Bone marrow smear. Cell of interest centered in the field. May-Grünwald-Giemsa/Pappenheim stain
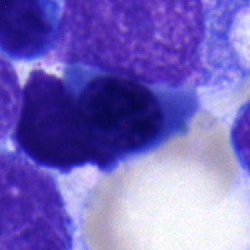
Specimen: bone marrow aspirate smear.
Cell type: nucleated red cell.